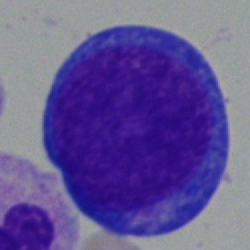Q: What type of cell is this?
A: It is a proerythroblast.